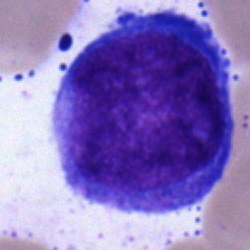

Specimen: bone marrow smear.
Cell type: blast.